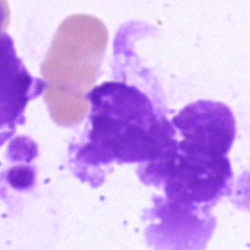

The classification is artefact.